Bone marrow smear; brightfield, 40× oil-immersion objective; image size 250×250.
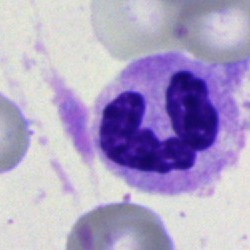

The classification is segmented neutrophil.